Bone marrow aspirate smear · 40× objective, oil immersion: 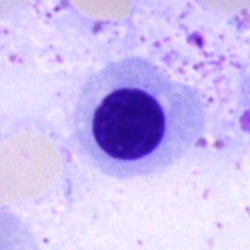

Q: What type of cell is this?
A: This is a blast cell.